Bone marrow aspirate smear — 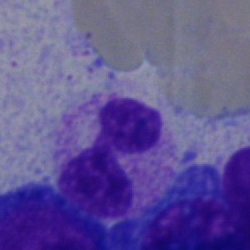Impression → polymorphonuclear neutrophil.